Bone marrow smear; cell of interest centered in the field; 250×250
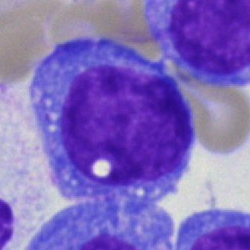Q: What cell is this?
A: A blast.